Bone marrow aspirate smear.
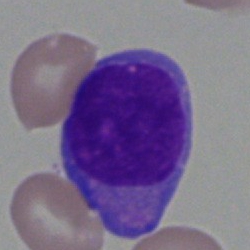
A blast cell.